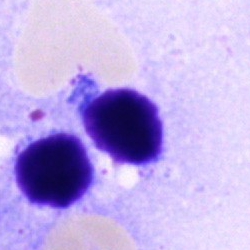 Morphology consistent with a lymphocyte.